Bone marrow aspirate smear:
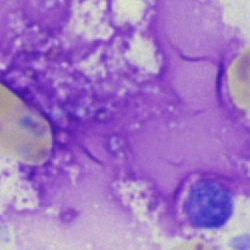The cell shown is an artifact.